250 by 250 pixels. Bone marrow aspirate smear. Single-cell crop — 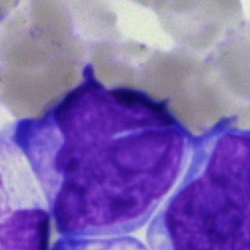

Morphology → blast cell.